Bone marrow smear — 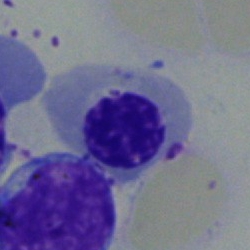
Q: What type of cell is this?
A: It is an erythroblast.